Bone marrow aspirate smear.
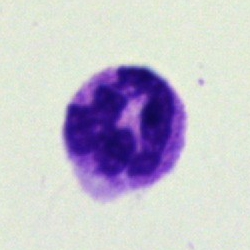Cell at the center identified as a polymorphonuclear neutrophil.